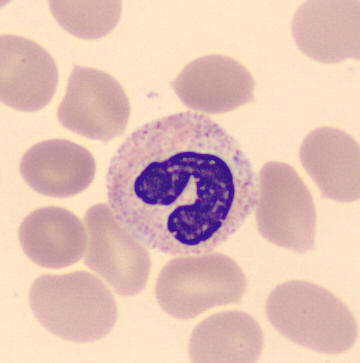

Preparation: Peripheral blood film.

Morphological class = segmented neutrophil.